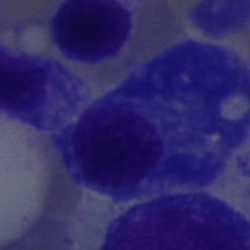Morphology → plasma cell.